Romanowsky-stained · peripheral blood smear:
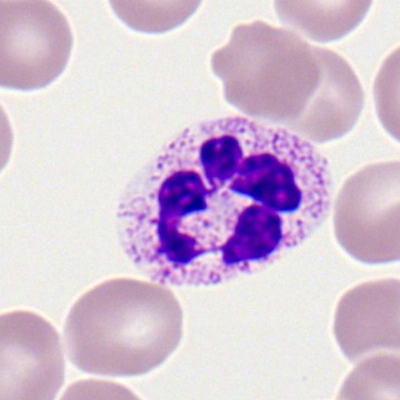A neutrophil (segmented).